Bone marrow aspirate smear · cell of interest centered in the field · 40× oil immersion.
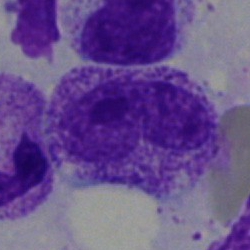
Showing a stab cell.